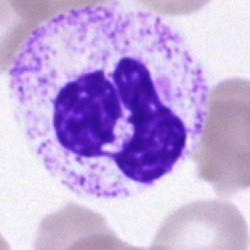 Q: Which cell type is shown here?
A: A polymorphonuclear neutrophil.